Image size 250×250; bone marrow aspirate smear
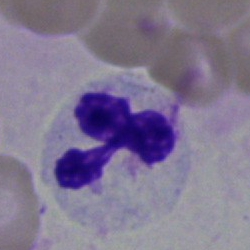A segmented neutrophil.